250×250; bone marrow smear:
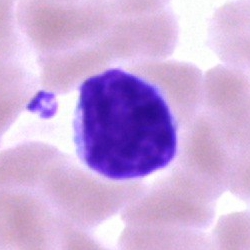

The classification is lymphocyte.